May-Grünwald-Giemsa/Pappenheim stain. Bone marrow smear:
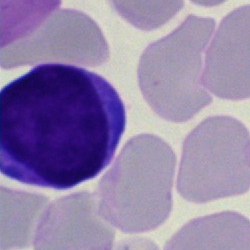
Specimen: bone marrow smear.
Classification: lymphocyte.
Lineage: lymphoid.